Bone marrow aspirate smear; 40× objective, oil immersion:
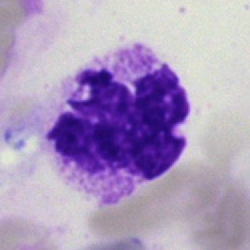Cell = polymorphonuclear neutrophil.